Peripheral blood film — 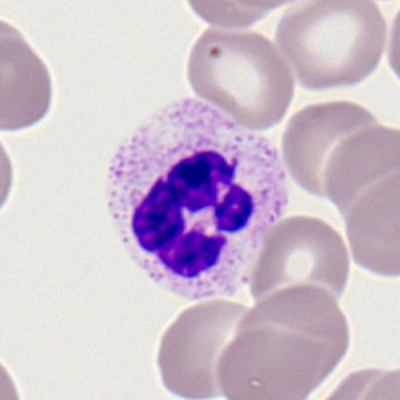Polymorphonuclear neutrophil.